Cell of interest centered in the field; bone marrow aspirate smear: 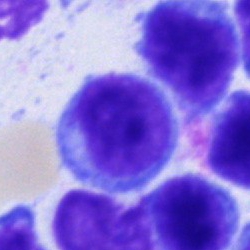 Impression — lymphocyte.